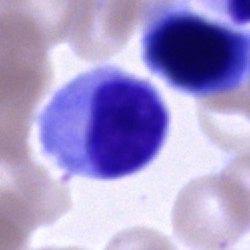Q: Which cell type is shown here?
A: An unidentifiable cell.